Bone marrow smear: 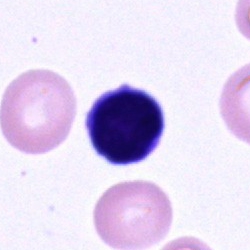 Classification — lymphocyte.